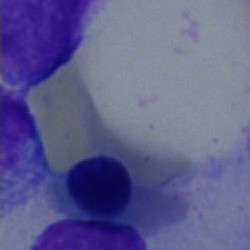
{"cell_type": "artefact"}